Single-cell crop. Bone marrow smear:
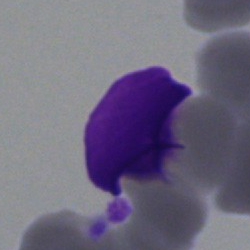Impression → artifact.